Bone marrow smear — 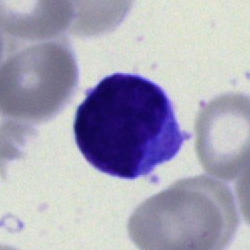 Morphology — blast.